Bone marrow aspirate smear
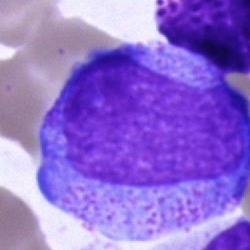
Cell type — promyelocyte.